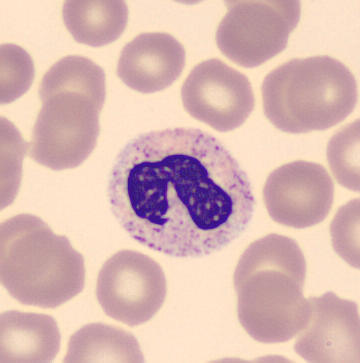

Field centered on one cell; peripheral blood film.
Classification: band-form neutrophil.